Single-cell crop. Bone marrow aspirate smear.
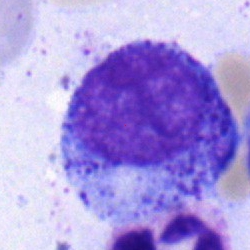
Morphology — myelocyte.